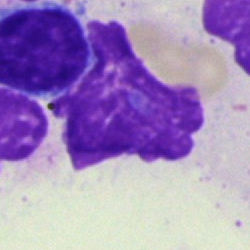
Q: What is shown here?
A: It is an artefact.